Bone marrow smear; May-Grünwald-Giemsa/Pappenheim stain — 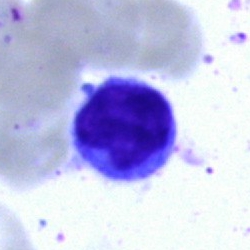Morphological class = lymphocyte.